Bone marrow smear
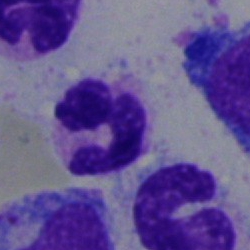
Showing a polymorphonuclear neutrophil.